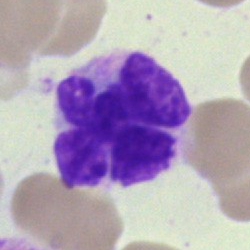
Showing an artefact.